Pappenheim-stained. Bone marrow aspirate smear — 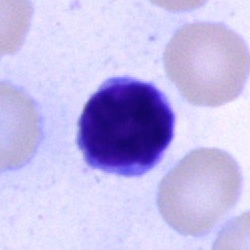

Morphological class — lymphocyte.